Peripheral blood film:
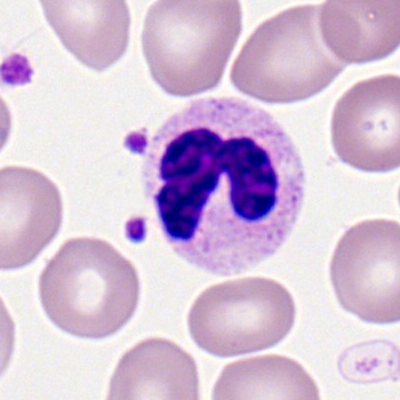 Cell = neutrophil (segmented).